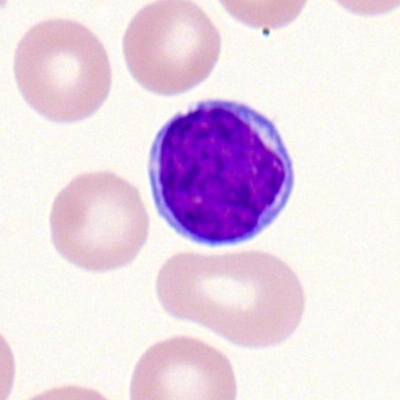 {"cell_type": "lymphocyte", "lineage": "lymphoid"}